Bone marrow smear: 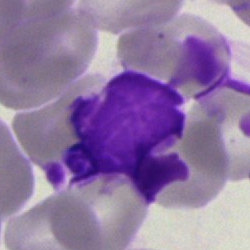
This is an artefact.